Field centered on one cell · brightfield microscopy, 40× oil immersion · bone marrow smear: 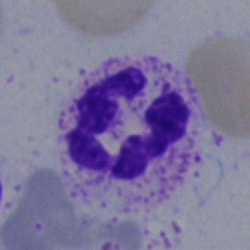 Morphological class: polymorphonuclear neutrophil.